Bone marrow aspirate smear: 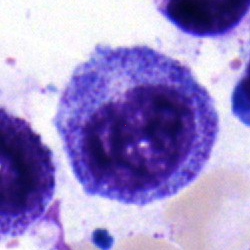 Cell — myelocyte.